Bone marrow smear — 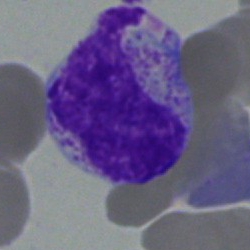
Cell at the center identified as a metamyelocyte.